Cropped around one cell · 250×250 px · bone marrow smear: 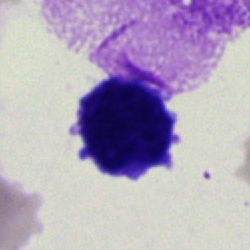
Morphology consistent with a blast.